Bone marrow aspirate smear: 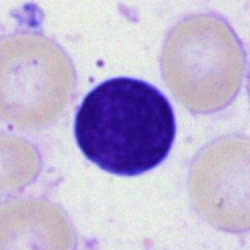 Lymphocyte.